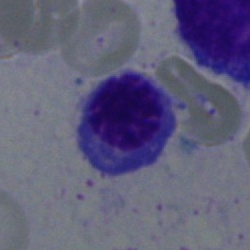 Morphology consistent with a nucleated red blood cell.